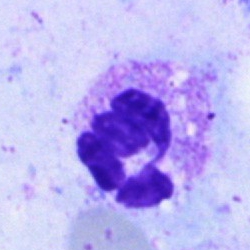Segmented neutrophil.